May-Grünwald-Giemsa stain · bone marrow aspirate smear
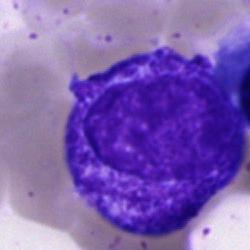 Q: Which cell type is shown here?
A: It is a progranulocyte.